Bone marrow smear · brightfield, 40× oil-immersion objective: 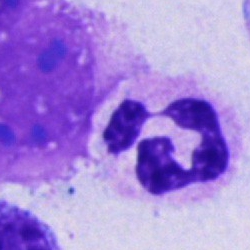{"cell_type": "neutrophil (segmented)"}